Bone marrow smear · brightfield microscopy, 40× oil immersion · cropped around one cell — 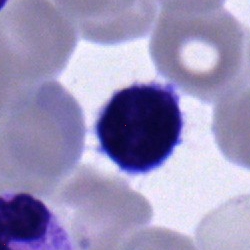

Showing a lymphocyte.